Bone marrow aspirate smear. Cropped around one cell — 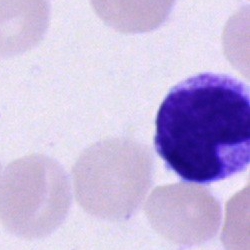Classification: unidentifiable cell.